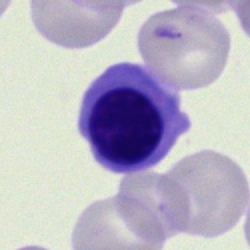

Impression → nucleated red cell.